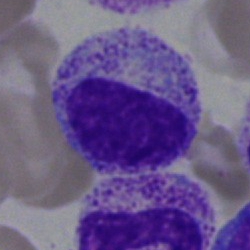

Bone marrow aspirate smear, cell at the center — myelocyte.